Pappenheim-stained · bone marrow smear.
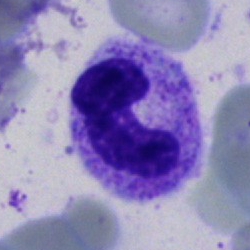The cell is neutrophil (band).